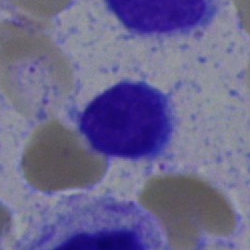
Single-cell crop from a bone marrow smear: lymphocyte.